Bone marrow smear
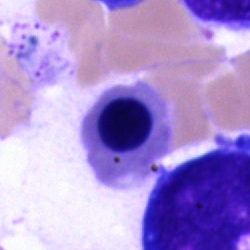

{"cell_type": "erythroblast"}